Bone marrow smear:
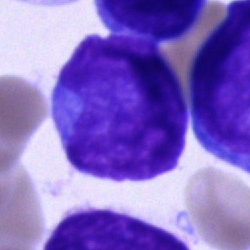

Specimen: bone marrow aspirate smear.
Cell: blast cell.